Cropped around one cell. Brightfield, 40× oil-immersion objective. Bone marrow aspirate smear: 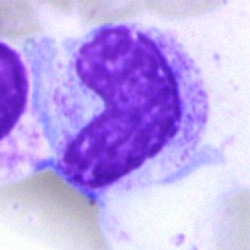
Morphology → band neutrophil.